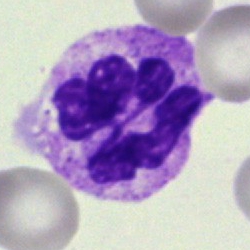

Cell at the center identified as a polymorphonuclear neutrophil.